Image size 250×250 · bone marrow smear · cell of interest centered in the field
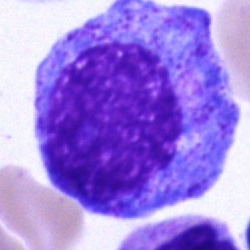
Cell at the center identified as a promyelocyte.